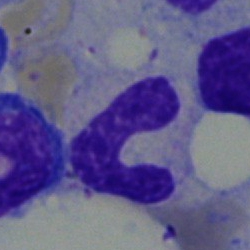
Cell type = band neutrophil.